Bone marrow aspirate smear.
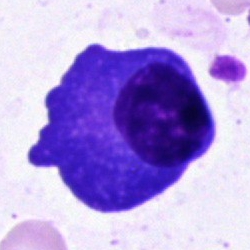 Plasma cell.